Brightfield, 40× oil-immersion objective; bone marrow smear
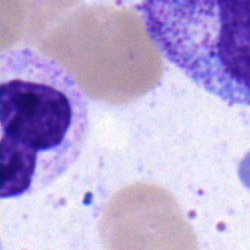Classification: band-form neutrophil.